MGG-stained · bone marrow smear:
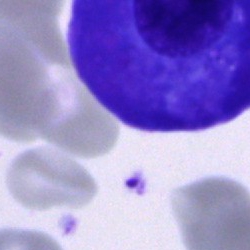 A plasma cell.